Bone marrow smear; 40× oil immersion; 250×250 px — 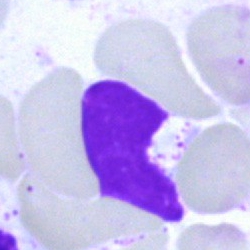

Cell = artefact.